Bone marrow aspirate smear: 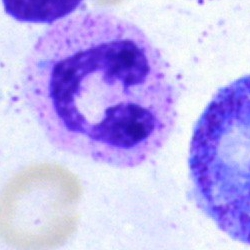
Morphology consistent with a segmented neutrophil.